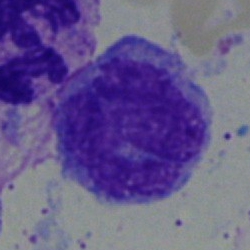{"cell_type": "monocyte"}